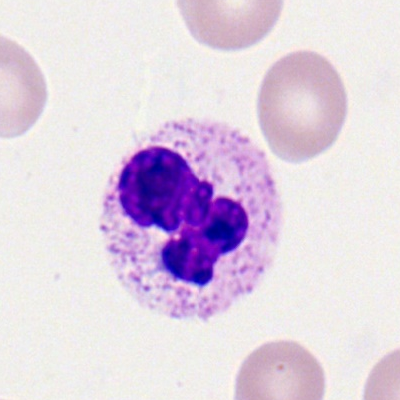

A neutrophil (segmented) on a peripheral blood smear.